Bone marrow aspirate smear: 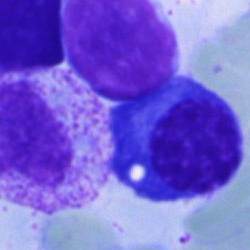Q: Which cell type is shown here?
A: It is a plasma cell.